May-Grünwald-Giemsa/Pappenheim stain; bone marrow smear:
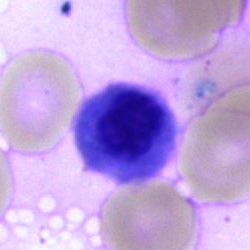
Q: What cell is this?
A: This is a nucleated red cell.